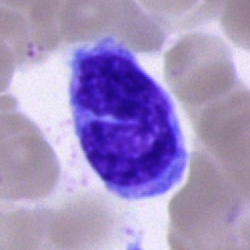Cell: monocyte.